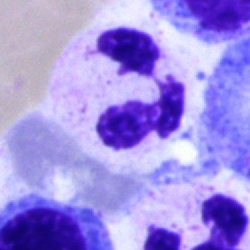
A polymorphonuclear neutrophil on a bone marrow smear.